Bone marrow smear — 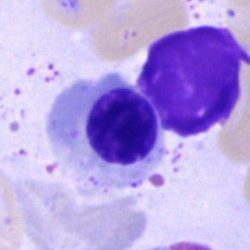 An erythroblast.